Bone marrow aspirate smear · 250×250 px · brightfield, 40× oil-immersion objective
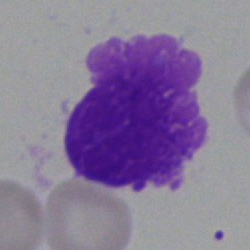
Morphology → artefact.